Bone marrow smear.
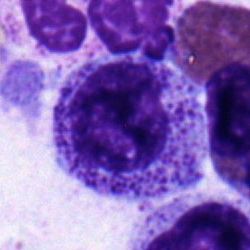 Cell type = myelocyte.